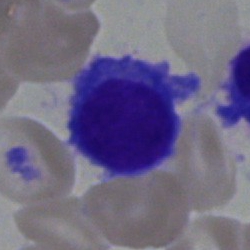

Specimen: bone marrow aspirate smear.
Morphological class: plasmacyte.
Lineage: lymphoid.